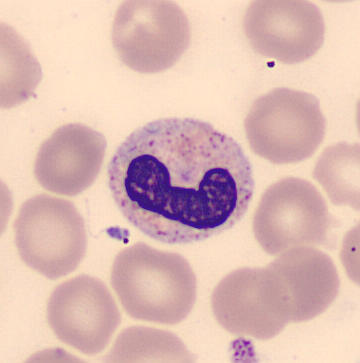
The cell type is neutrophil (band).